Bone marrow aspirate smear. Field centered on one cell: 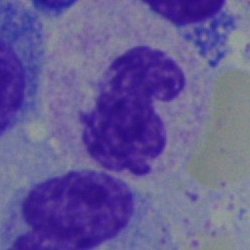This is a neutrophil (segmented).